Bone marrow aspirate smear.
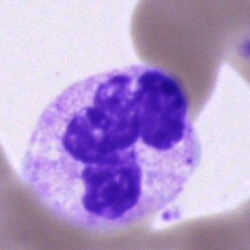

Morphology consistent with a segmented neutrophil.